Bone marrow aspirate smear. Field centered on one cell. Image size 250×250 — 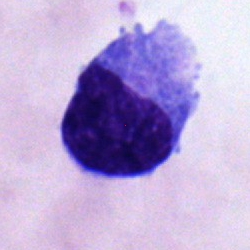

Morphology — blast.